Bone marrow aspirate smear; May-Grünwald-Giemsa stain: 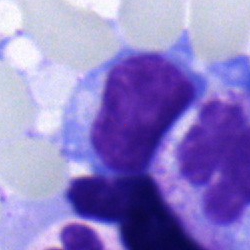
Specimen: bone marrow smear.
Classification: lymphocyte.